Bone marrow smear; 40× oil immersion.
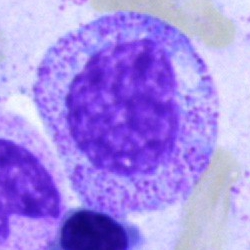Q: What cell is this?
A: A myelocyte.